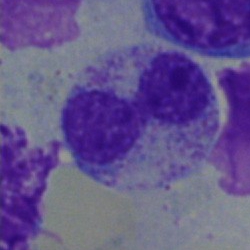
This is a band neutrophil.